Bone marrow aspirate smear:
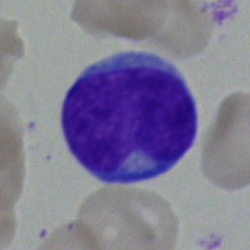

A blast.